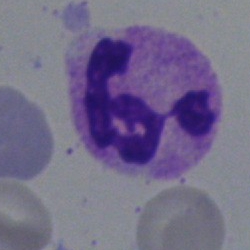

Cell = segmented neutrophil.